Bone marrow aspirate smear:
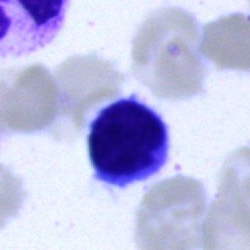 A lymphocyte.